100× oil immersion; peripheral blood smear; image size 400×400: 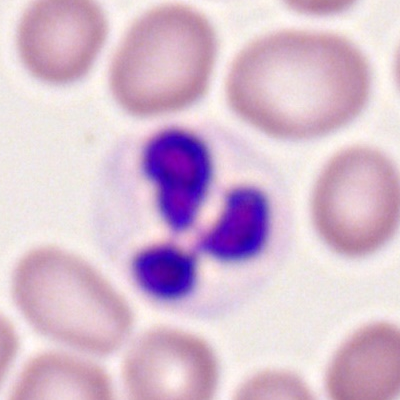
The cell shown is a segmented neutrophil.